Cropped around one cell · bone marrow aspirate smear: 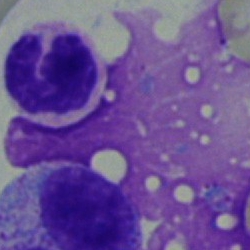

Specimen: bone marrow aspirate smear.
Cell: segmented neutrophil.
Lineage: myeloid.